Bone marrow smear · 250×250 · cell of interest centered in the field: 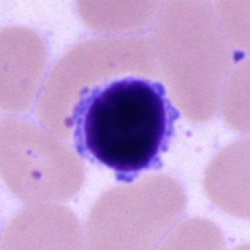
This is a lymphocyte.